Bone marrow aspirate smear: 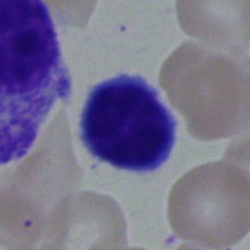 Lymphocyte.